Brightfield, 40× oil-immersion objective; bone marrow aspirate smear: 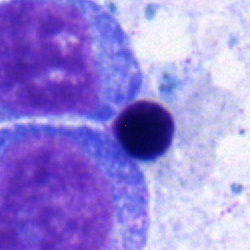 Nucleated red blood cell.